Bone marrow aspirate smear — 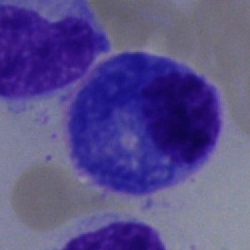
The cell type is plasmacyte.